Bone marrow aspirate smear — 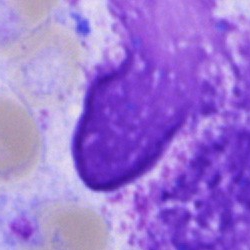 Q: What is shown here?
A: This is an artifact.